Peripheral blood smear: 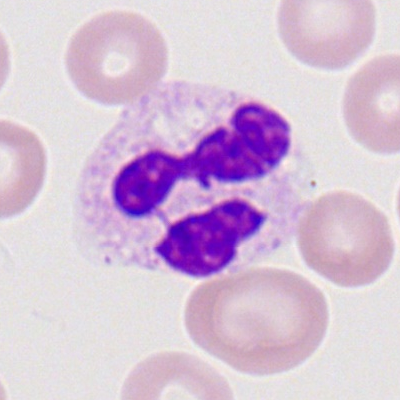 Specimen: peripheral blood smear.
Morphological class: segmented neutrophil.